Bone marrow aspirate smear.
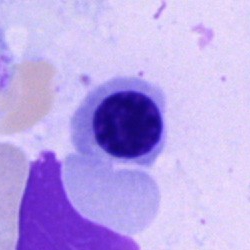 Q: What is the morphological classification of this cell?
A: It is a normoblast.